Bone marrow aspirate smear
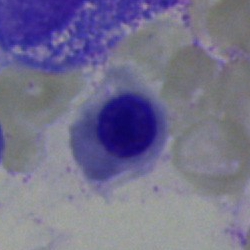

Q: What is shown here?
A: This is a normoblast.